Bone marrow aspirate smear: 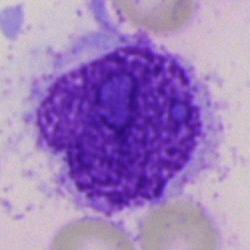
The cell shown is an artefact.